Bone marrow aspirate smear; May-Grünwald-Giemsa stain
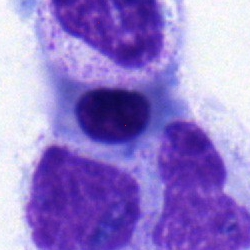 {"cell_type": "nucleated red cell"}